Bone marrow smear
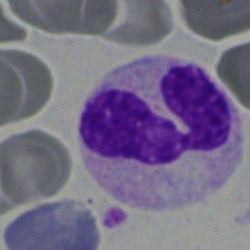
Morphology consistent with a polymorphonuclear neutrophil.